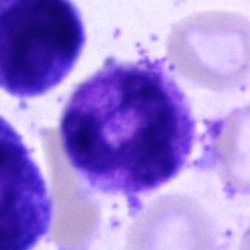

Bone marrow aspirate smear, cell at the center — segmented neutrophil.